Bone marrow aspirate smear; 40× objective, oil immersion:
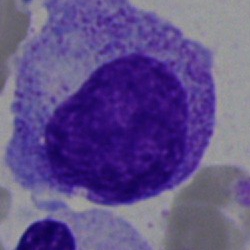Q: Which cell type is shown here?
A: It is a myelocyte.